Bone marrow smear
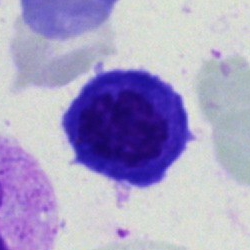

{"cell_type": "normoblast", "lineage": "erythroid"}